Bone marrow aspirate smear — 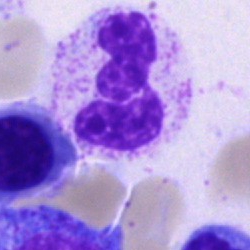
This is a neutrophil (segmented).